250×250 · bone marrow aspirate smear:
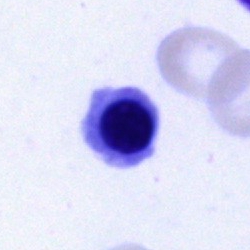 Showing a nucleated red cell.